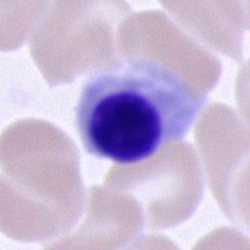 Q: What type of cell is this?
A: A nucleated red cell.